May-Grünwald-Giemsa/Pappenheim stain. Bone marrow aspirate smear:
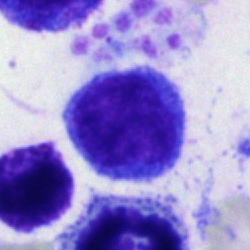 Morphology — monocyte.